Bone marrow smear — 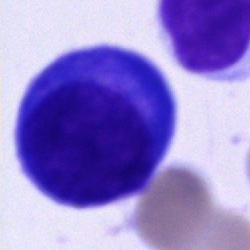 A plasma cell.